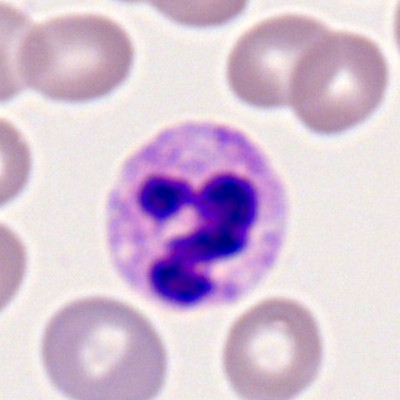 A segmented neutrophil.